Bone marrow smear: 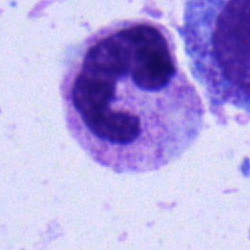

Q: What cell is this?
A: A segmented neutrophil.